Bone marrow aspirate smear. Pappenheim-stained.
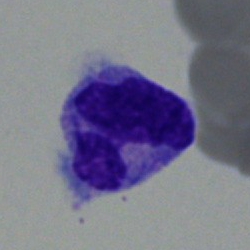The cell shown is a monocyte.